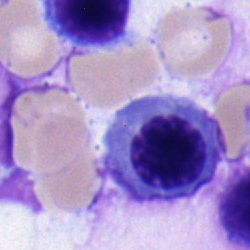

Nucleated red blood cell.